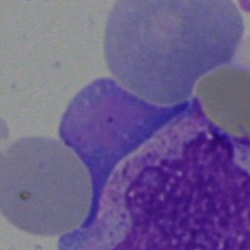
Cell type = artefact.